Bone marrow aspirate smear; 250 by 250 pixels; 40× oil immersion
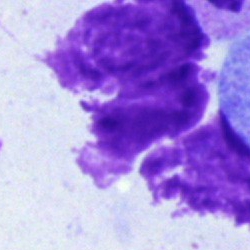Morphology → artefact.